Bone marrow smear · May-Grünwald-Giemsa stain
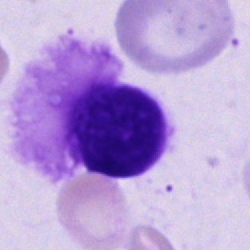

Cell type: artefact.